Bone marrow aspirate smear. 40× oil immersion. Image size 250×250: 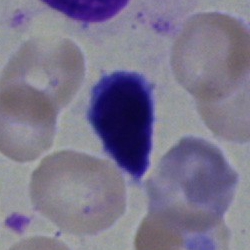
Classification = lymphocyte.